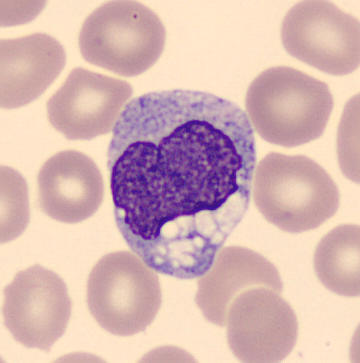

Preparation: Peripheral blood film · cropped around one cell. Cell type: monocyte.